Cropped around one cell; May-Grünwald-Giemsa stain; bone marrow aspirate smear.
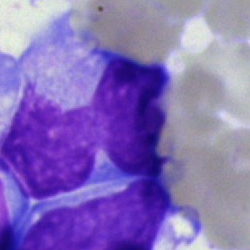
Cell at the center identified as a blast.